Bone marrow aspirate smear: 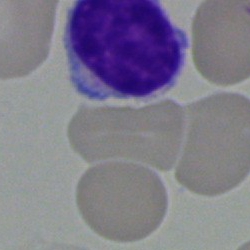
Cell at the center identified as a lymphocyte.